100× oil immersion, 14.14 px/µm · Romanowsky-type stain · peripheral blood film.
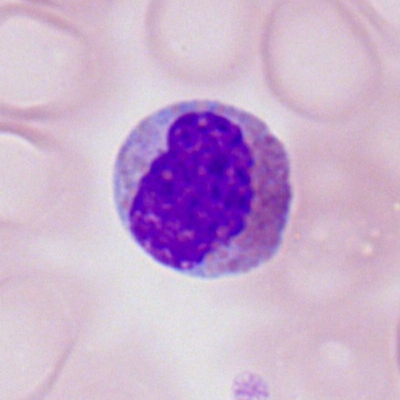

Q: What is shown here?
A: This is an eosinophilic granulocyte.